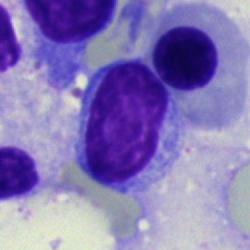

Morphological class: lymphocyte.